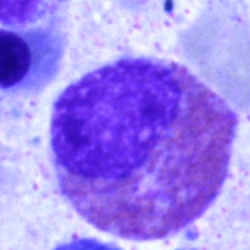 {"cell_type": "eosinophil", "lineage": "myeloid"}